Bone marrow aspirate smear. Image size 250×250 — 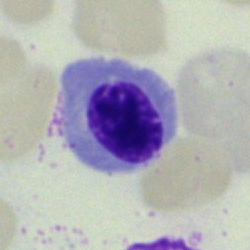

Morphology consistent with a nucleated red cell.